Bone marrow smear.
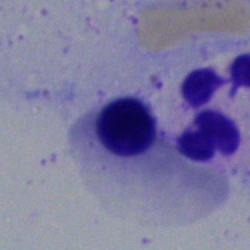Cell type — erythroblast.